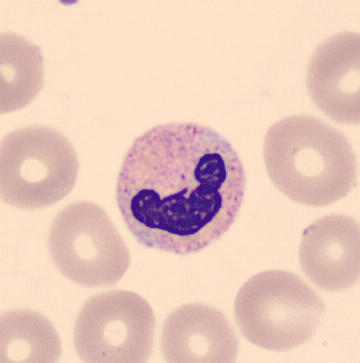
Cropped around one cell · peripheral blood film.

The cell is stab cell.